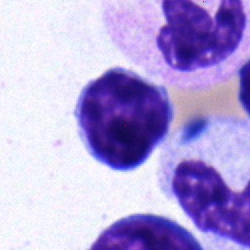Cell type = lymphocyte.